Brightfield, 40× oil-immersion objective. Bone marrow smear. Field centered on one cell
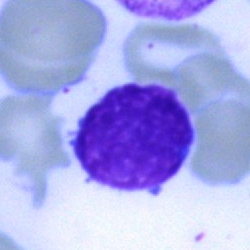
Q: What cell is this?
A: It is a lymphocyte.